Brightfield, 40× oil-immersion objective; bone marrow smear:
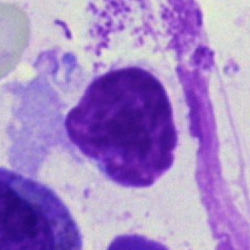 Specimen: bone marrow aspirate smear.
Cell type: artefact.